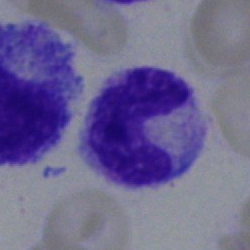

Cell: band neutrophil.